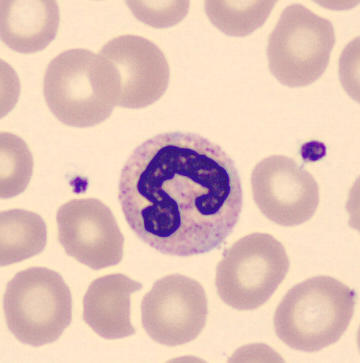
Acquisition: Peripheral blood smear.

The cell is polymorphonuclear neutrophil.